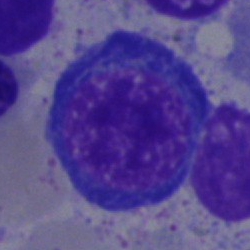
A nucleated red cell.